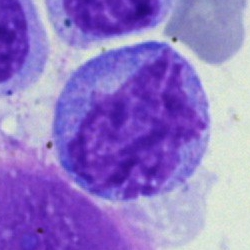Cell type: lymphocyte.